Bone marrow smear.
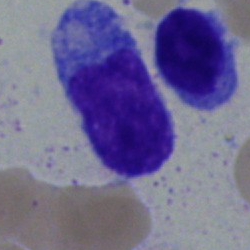A blast cell.